Bone marrow aspirate smear.
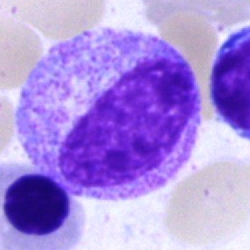
Specimen: bone marrow aspirate smear.
Morphological class: metamyelocyte.
Lineage: myeloid.